Image size 250×250; Pappenheim-stained; bone marrow smear
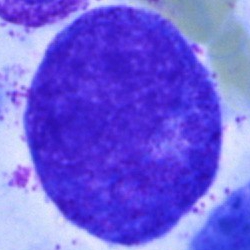Impression — progranulocyte.